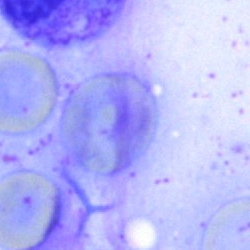 Morphology — artifact.